Single-cell crop; bone marrow smear
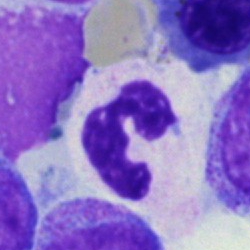
A neutrophil (segmented).